May-Grünwald-Giemsa stain · bone marrow smear — 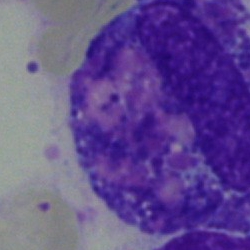

This is an other cell type.